Bone marrow smear.
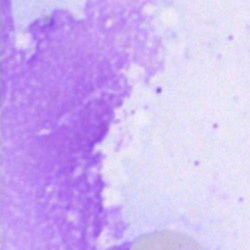
The cell type is artefact.